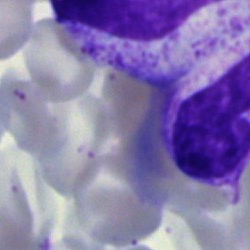

Morphology — artifact.